Single-cell crop · bone marrow smear.
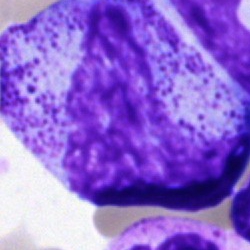 Cell = promyelocyte.